Bone marrow smear. 250 by 250 pixels.
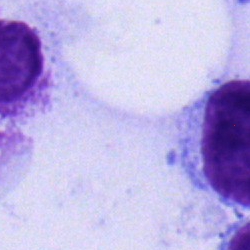
Q: Identify the cell.
A: This is a lymphocyte.